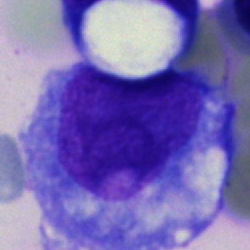 The morphological class is monocyte.